Bone marrow aspirate smear. Cell of interest centered in the field. MGG-stained.
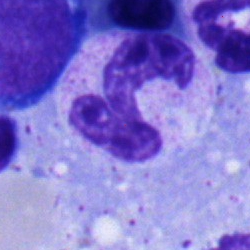

Morphological class — band-form neutrophil.